Bone marrow smear.
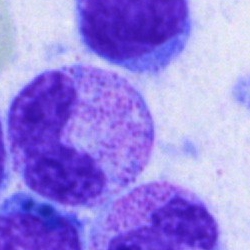
Neutrophil (segmented).